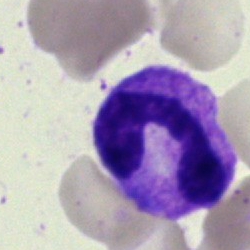 Showing a polymorphonuclear neutrophil.